Bone marrow aspirate smear
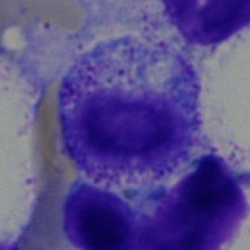

The classification is myelocyte.